Bone marrow aspirate smear.
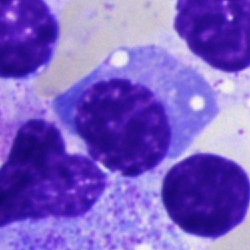

Showing an erythroblast.